Cropped around one cell; peripheral blood film.
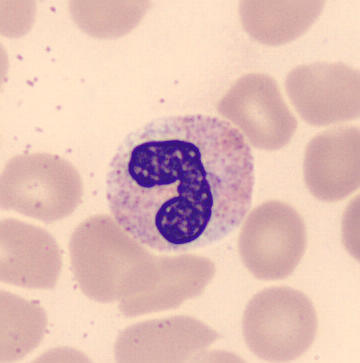 Morphology — segmented neutrophil.